250 by 250 pixels · bone marrow smear · field centered on one cell — 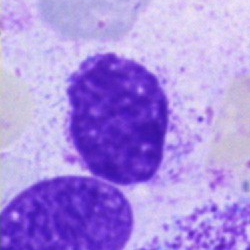
Cell type = artifact.